Cropped around one cell; bone marrow aspirate smear — 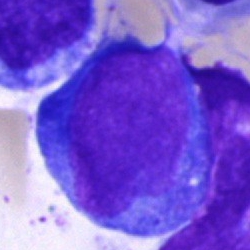
Q: What cell is this?
A: Proerythroblast.